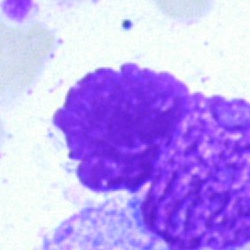This is an artifact.